Bone marrow smear; Pappenheim-stained
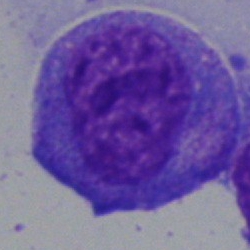

The cell shown is a promyelocyte.